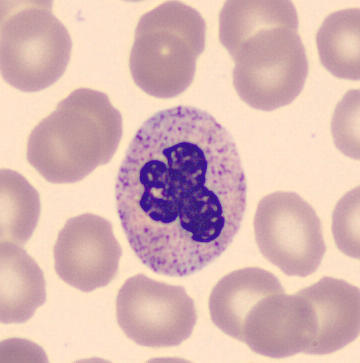

The cell is neutrophil (segmented).